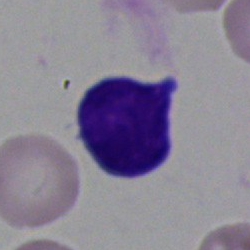
Morphological class: blast cell.